40× objective, oil immersion; bone marrow aspirate smear.
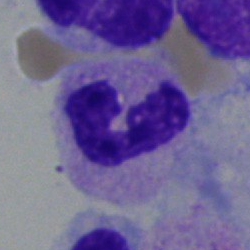 Morphology consistent with a neutrophil (segmented).